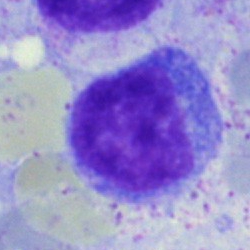
This is a blast cell.